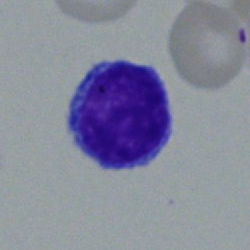 Morphology — lymphocyte.